Bone marrow smear.
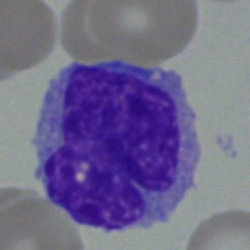
Monocyte.